Bone marrow aspirate smear
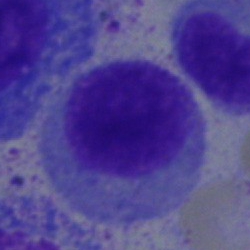 Morphology — myelocyte.